Bone marrow smear; image size 250×250; May-Grünwald-Giemsa/Pappenheim stain:
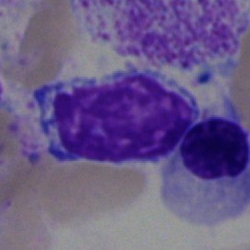

Classification = blast cell.